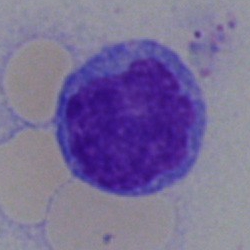

The cell shown is a promyelocyte.